Brightfield, 40× oil-immersion objective. Bone marrow aspirate smear.
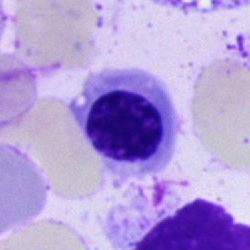Q: What is shown here?
A: A nucleated red blood cell.